Bone marrow aspirate smear.
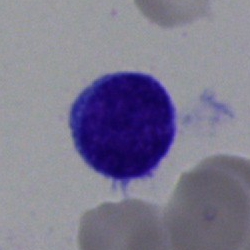

A lymphocyte.